250×250 px. Bone marrow smear
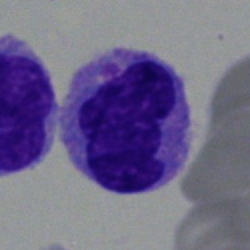 Cell at the center identified as a monocyte.